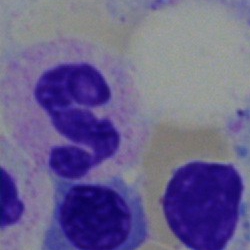{"cell_type": "polymorphonuclear neutrophil", "lineage": "myeloid"}